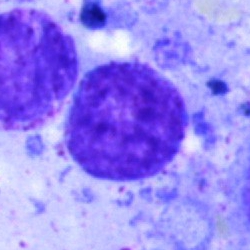

Q: What is shown here?
A: An artifact.